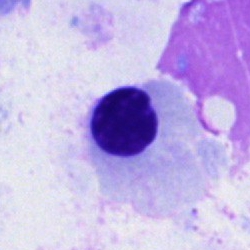 An erythroblast.